Bone marrow aspirate smear · 250 by 250 pixels:
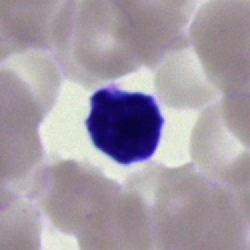
Classification = lymphocyte.